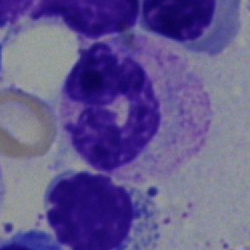
Classification: polymorphonuclear neutrophil.